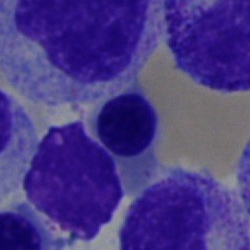
{"cell_type": "nucleated red cell"}